100× oil immersion, 14.14 px/µm · peripheral blood smear
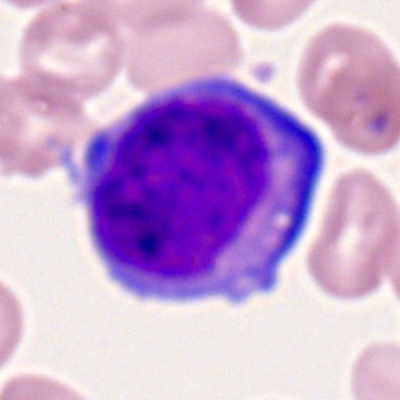The cell shown is a myeloid blast.